Bone marrow smear — 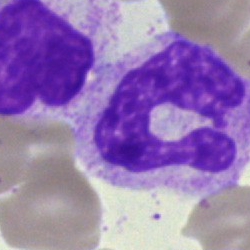

Q: What is shown here?
A: A neutrophil (band).